Pappenheim-stained · bone marrow aspirate smear: 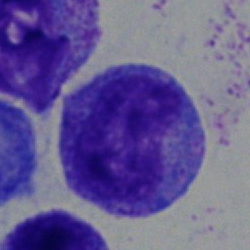
A promyelocyte.